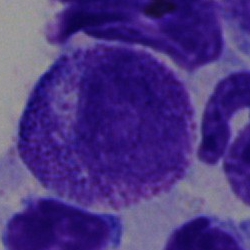 Showing a myelocyte.